Peripheral blood film; 400 by 400 pixels; cell of interest centered in the field:
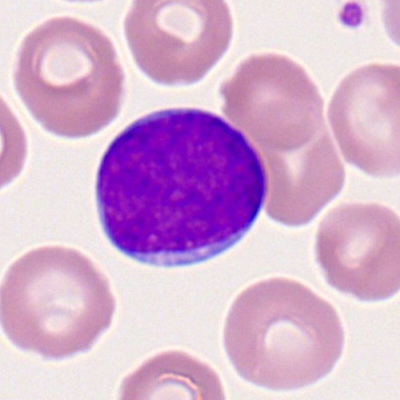
{"cell_type": "myeloblast", "lineage": "myeloid"}